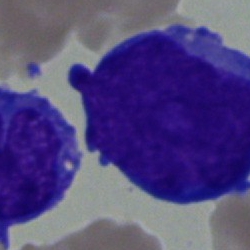Morphology consistent with a blast.